Bone marrow aspirate smear.
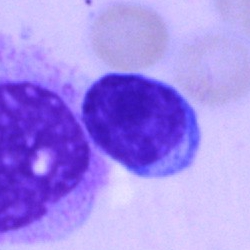 {"cell_type": "lymphocyte", "lineage": "lymphoid"}